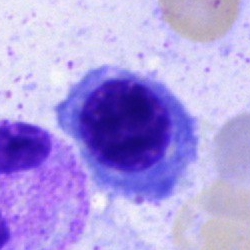
Impression → nucleated red cell.